Bone marrow smear. Brightfield microscopy, 40× oil immersion.
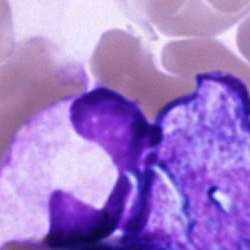 Q: What is shown here?
A: It is an unidentifiable cell.